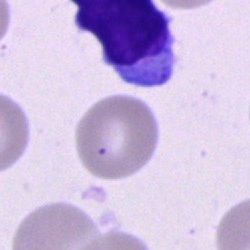 Q: What cell is this?
A: A lymphocyte.